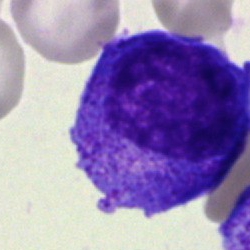
Impression — progranulocyte.